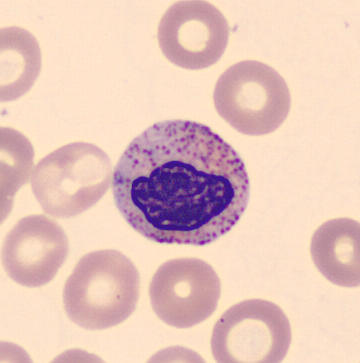 {"cell_type": "metamyelocyte"} Image: Peripheral blood smear.